Bone marrow smear — 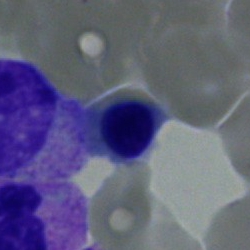

Cell at the center identified as an erythroblast.